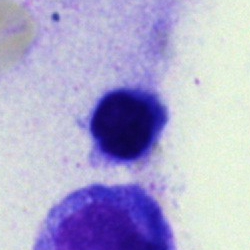 Impression — artifact.